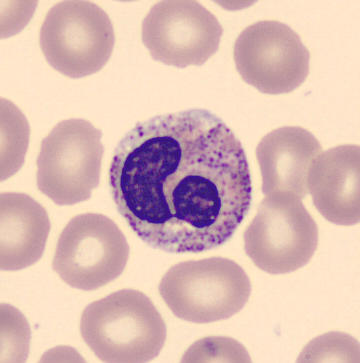 A segmented neutrophil on a peripheral blood smear.